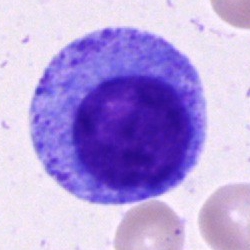

Bone marrow aspirate smear, cell at the center — promyelocyte.